Bone marrow smear. Single-cell crop. Brightfield, 40× oil-immersion objective: 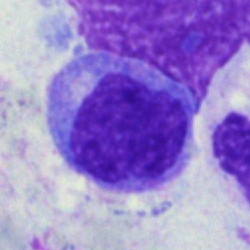

Cell at the center identified as a monocyte.